Bone marrow aspirate smear · 40× oil immersion.
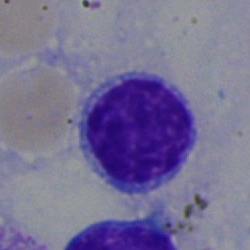

Q: Identify the cell.
A: It is a lymphocyte.